Bone marrow smear.
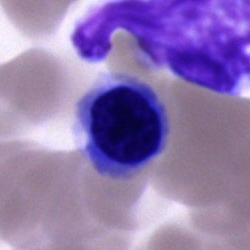
Specimen: bone marrow aspirate smear.
Cell type: nucleated red blood cell.
Lineage: erythroid.